Brightfield, 40× oil-immersion objective; bone marrow smear — 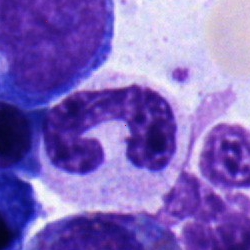

Cell = band-form neutrophil.